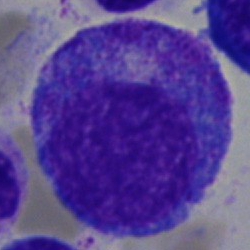
{"cell_type": "promyelocyte", "lineage": "myeloid"}